May-Grünwald-Giemsa/Pappenheim stain; bone marrow aspirate smear; 250 by 250 pixels
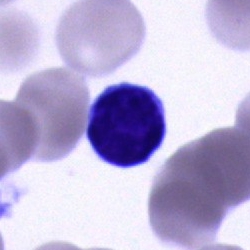 Morphology — lymphocyte.